Single-cell crop. Bone marrow aspirate smear.
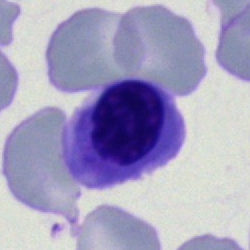Q: What cell is this?
A: Nucleated red blood cell.